40× objective, oil immersion. Bone marrow smear:
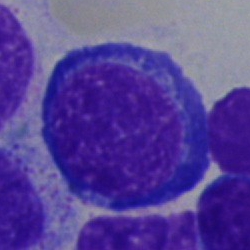Morphology consistent with a normoblast.